Bone marrow smear — 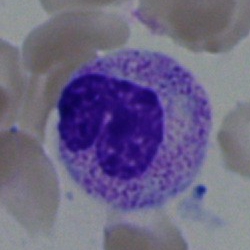 Specimen: bone marrow aspirate smear.
Morphological class: stab cell.